Bone marrow aspirate smear
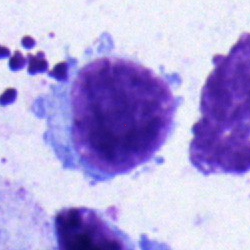

Morphology consistent with a lymphocyte.